Bone marrow aspirate smear: 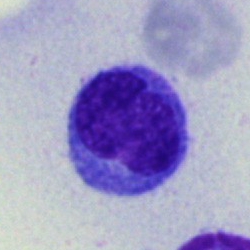

Showing a monocyte.